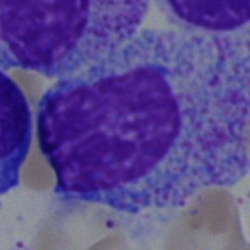Q: What is shown here?
A: Promyelocyte.